Bone marrow aspirate smear:
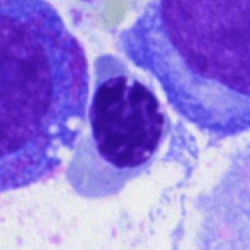
A normoblast.